Peripheral blood smear. Single-cell crop — 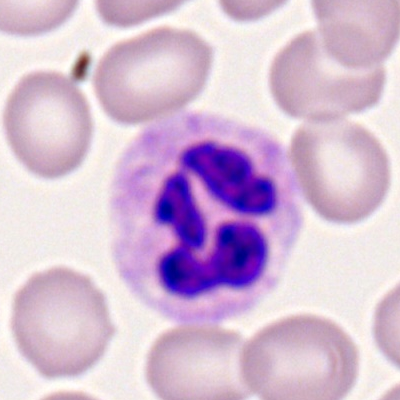
Morphology — neutrophil (segmented).